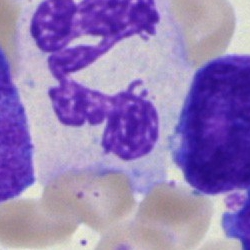Cell at the center identified as a polymorphonuclear neutrophil.